Bone marrow aspirate smear — 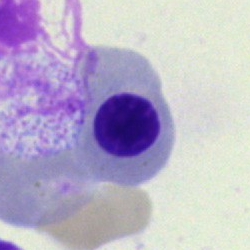

Cell: normoblast.